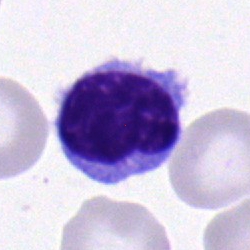 The cell type is lymphocyte.